Bone marrow smear; 40× oil immersion
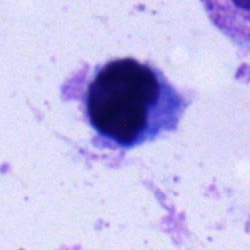

This is a lymphocyte.